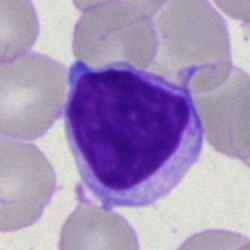

Q: What is shown here?
A: A lymphocyte.